Bone marrow aspirate smear. Pappenheim-stained.
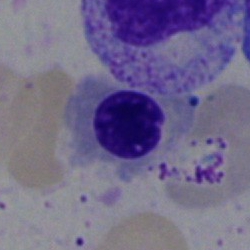
The morphological class is normoblast.